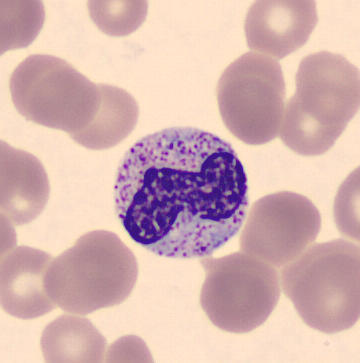Q: What cell is this?
A: Stab cell.